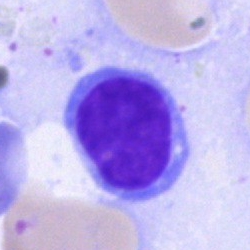
Morphology consistent with a lymphocyte.